Bone marrow smear: 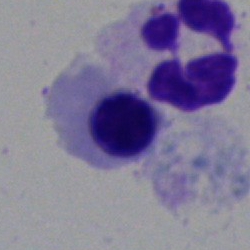 This is a nucleated red blood cell.